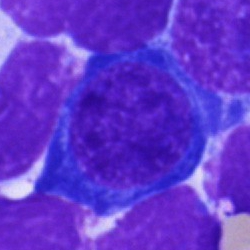 Bone marrow aspirate smear, cell at the center — erythroblast.